250 by 250 pixels · bone marrow smear — 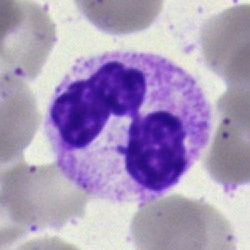

Specimen: bone marrow aspirate smear.
Morphological class: neutrophil (segmented).